Bone marrow aspirate smear; brightfield microscopy, 40× oil immersion.
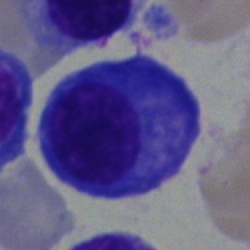

Q: Which cell type is shown here?
A: This is a plasma cell.